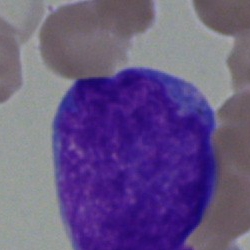Blast cell.